Bone marrow smear.
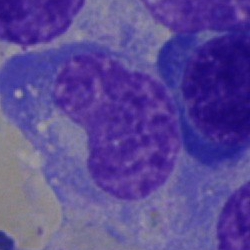

{"cell_type": "plasma cell", "lineage": "lymphoid"}